Bone marrow aspirate smear.
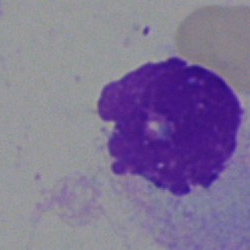 Classification — artifact.